Bone marrow smear. Single-cell crop — 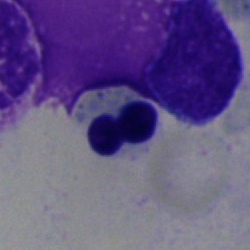

Erythroblast.